Single-cell crop · 100× objective, oil immersion · peripheral blood film — 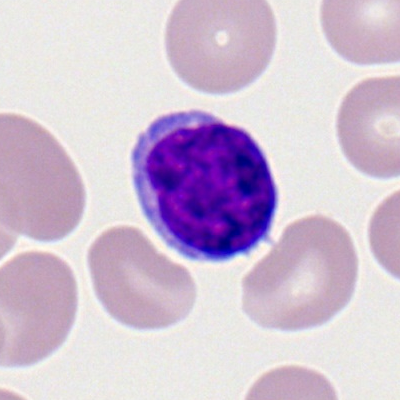 A lymphocyte.